MGG-stained · bone marrow aspirate smear:
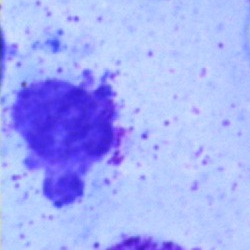
The cell shown is an artifact.